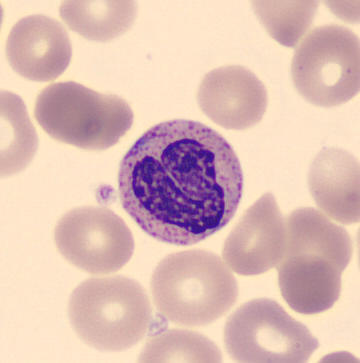

This is a stab cell.

Preparation: Peripheral blood smear · field centered on one cell.